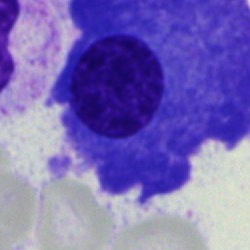 Q: What cell is this?
A: It is a plasma cell.